Bone marrow aspirate smear — 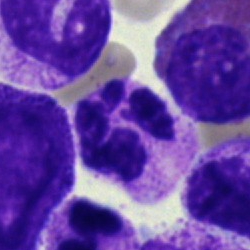
Q: What is the morphological classification of this cell?
A: This is a polymorphonuclear neutrophil.